Bone marrow aspirate smear: 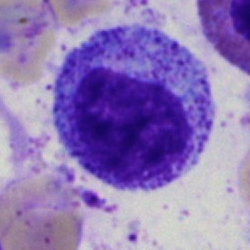

Morphological class: progranulocyte.